Bone marrow aspirate smear.
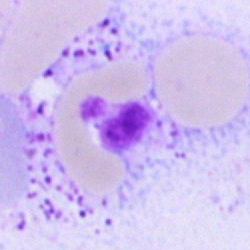
Artifact.